Bone marrow smear:
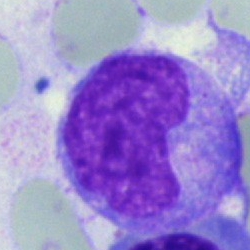

Q: Which cell type is shown here?
A: A monocyte.